Bone marrow smear. Brightfield microscopy, 40× oil immersion.
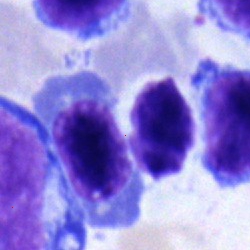Nucleated red blood cell.